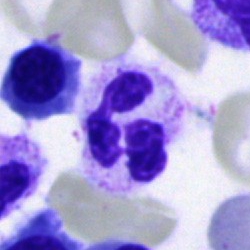

{"cell_type": "segmented neutrophil", "lineage": "myeloid"}